Bone marrow smear; cropped around one cell; brightfield, 40× oil-immersion objective:
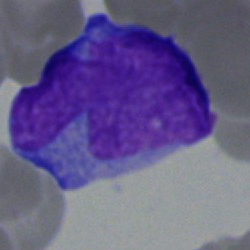The cell shown is a blast.